Bone marrow aspirate smear
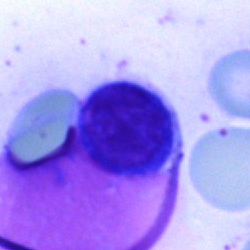This is a nucleated red blood cell.